Cell of interest centered in the field; May Grünwald-Giemsa stain; peripheral blood film — 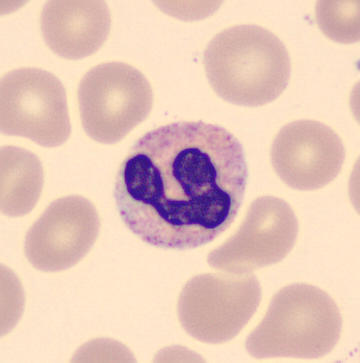Q: What type of cell is this?
A: A neutrophil (band).